Bone marrow smear
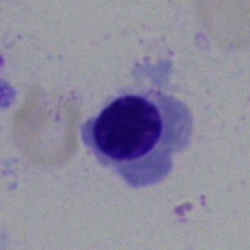 This is an erythroblast.